Bone marrow aspirate smear.
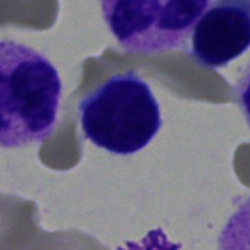 The classification is lymphocyte.